Peripheral blood smear
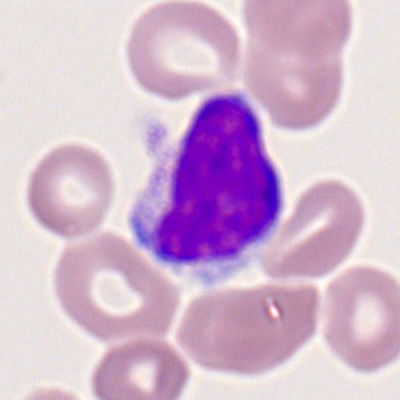
Cell = lymphocyte.